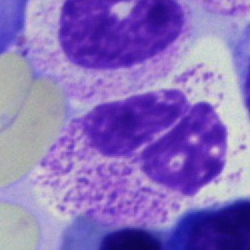
A segmented neutrophil on a bone marrow smear.